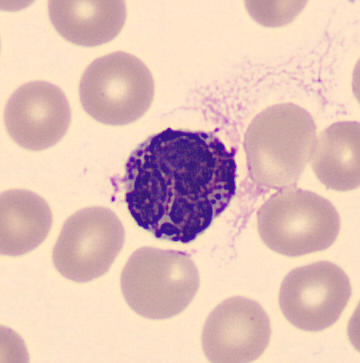 Peripheral blood film. CellaVision DM96.

Morphology — basophilic granulocyte.